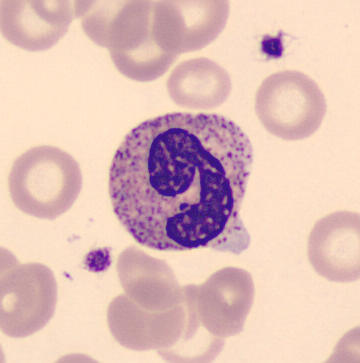Showing a band-form neutrophil.